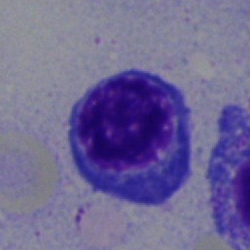

Specimen: bone marrow aspirate smear.
Classification: erythroblast.
Lineage: erythroid.